Bone marrow aspirate smear. Image size 250×250
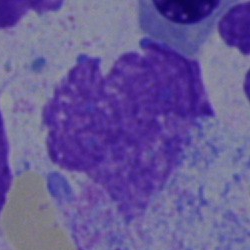Morphology → artifact.